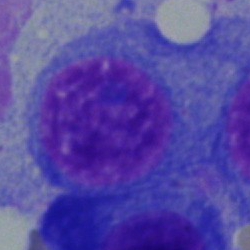 Impression → plasma cell.